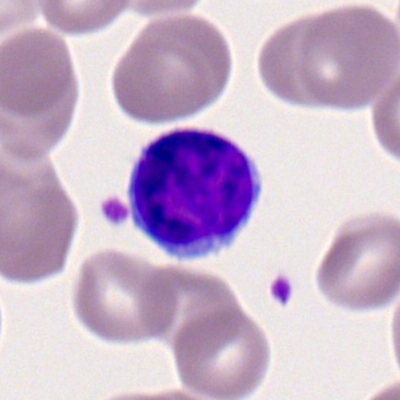
The morphological class is lymphocyte.